May-Grünwald-Giemsa/Pappenheim stain; bone marrow smear.
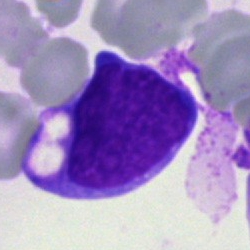
Blast.